Peripheral blood film: 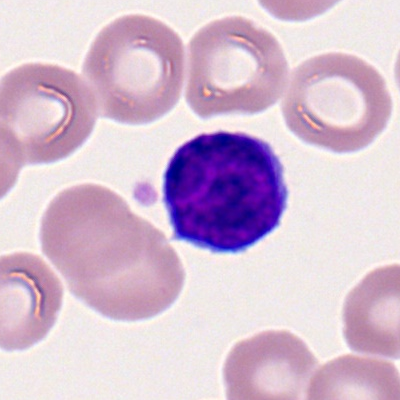

Q: Which cell type is shown here?
A: This is a typical lymphocyte.